Bone marrow aspirate smear — 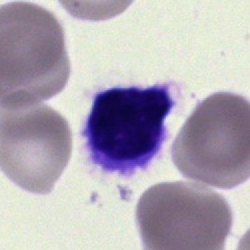Q: What cell is this?
A: Lymphocyte.